Bone marrow smear:
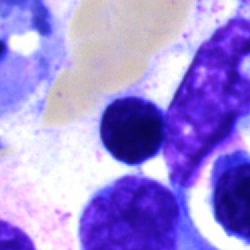Q: What is shown here?
A: Unidentifiable cell.